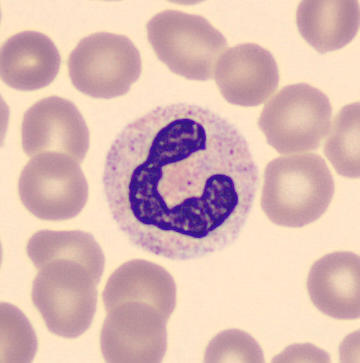 Stab cell.
Peripheral blood smear.